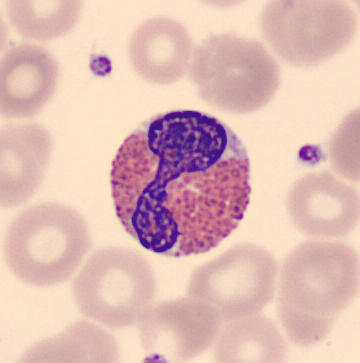An eosinophilic granulocyte.
Image: Peripheral blood film. 360×363 px.